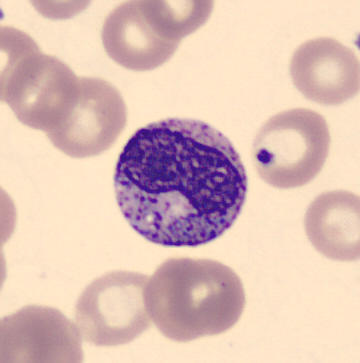 Showing a metamyelocyte.
Preparation: Peripheral blood smear.